250×250 px. Bone marrow smear
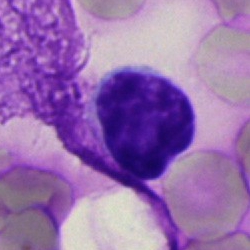

Impression — lymphocyte.